Cell of interest centered in the field; bone marrow smear:
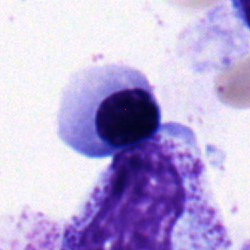

Morphology consistent with a nucleated red cell.